Field centered on one cell · peripheral blood film.
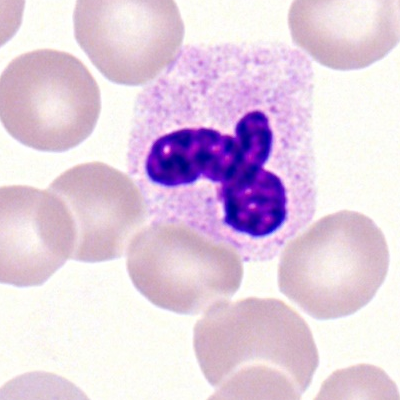 This is a segmented neutrophil.